250 by 250 pixels; bone marrow smear: 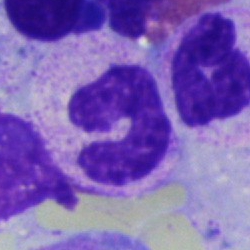

This is a neutrophil (band).